Bone marrow smear. Pappenheim-stained.
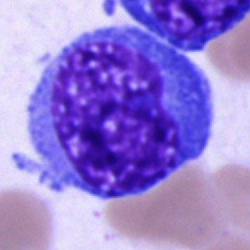 {"cell_type": "blast"}